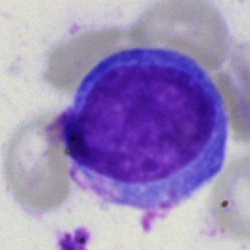

Morphology — blast.